250×250; bone marrow smear; 40× oil immersion:
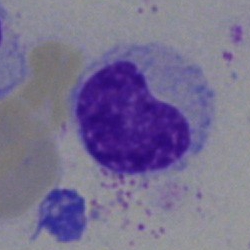
{"cell_type": "stab cell"}